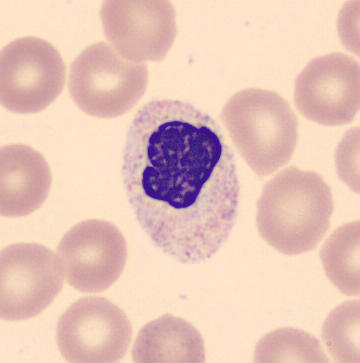Morphological class — segmented neutrophil.

Image: Peripheral blood film.